Cell of interest centered in the field. Bone marrow aspirate smear
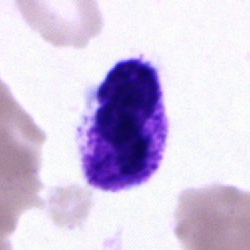

Segmented neutrophil.